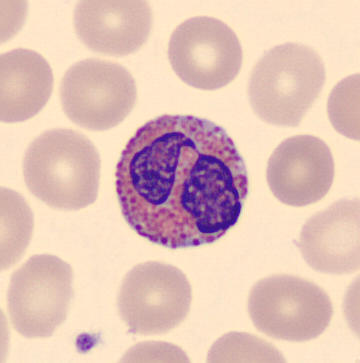
Cell = eosinophil. Preparation: MGG-stained; peripheral blood smear; imaged on a CellaVision DM96 analyser.